Peripheral blood smear. Single-cell crop:
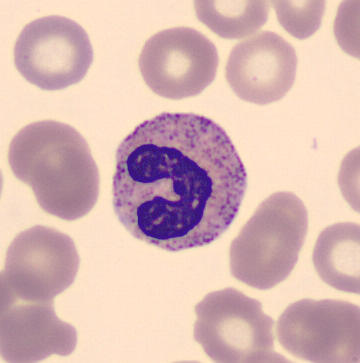
Specimen: peripheral blood smear.
Classification: neutrophil (band).
Lineage: myeloid.